May-Grünwald-Giemsa/Pappenheim stain · bone marrow smear
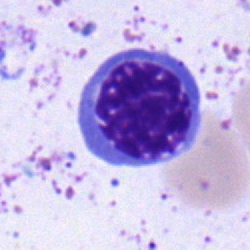

Cell — normoblast.